Cropped around one cell. Bone marrow smear
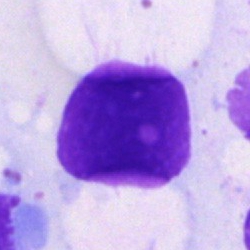
Specimen: bone marrow smear.
Cell type: artefact.